Brightfield, 100× oil-immersion objective. Romanowsky-stained. Peripheral blood smear
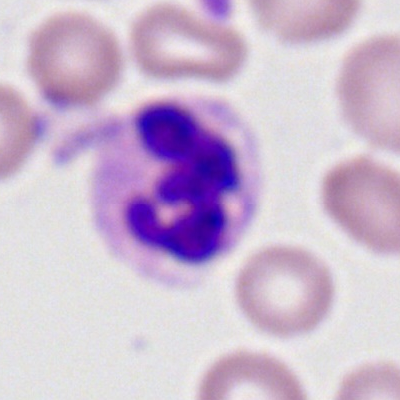 {"cell_type": "neutrophil (segmented)", "lineage": "myeloid"}